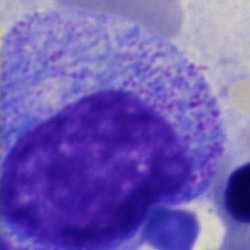

Bone marrow smear showing a promyelocyte.